May-Grünwald-Giemsa stain · bone marrow smear: 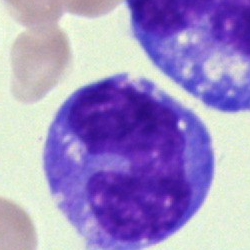

{"cell_type": "monocyte", "lineage": "myeloid"}